Bone marrow smear · brightfield microscopy, 40× oil immersion:
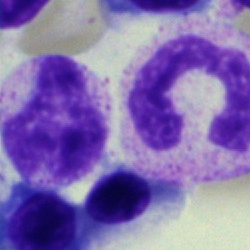
Cell type = band-form neutrophil.